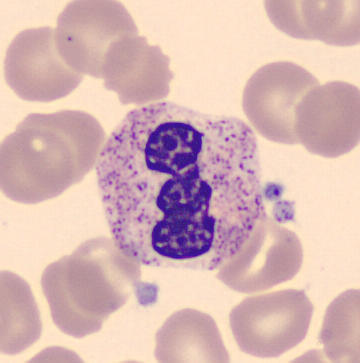

Morphology consistent with a neutrophil (band).

Acquisition: 360×363 px. May-Grünwald-Giemsa-stained. Peripheral blood smear.